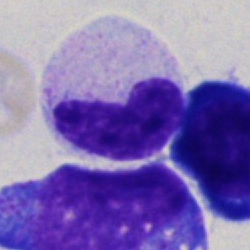
Morphological class: stab cell.